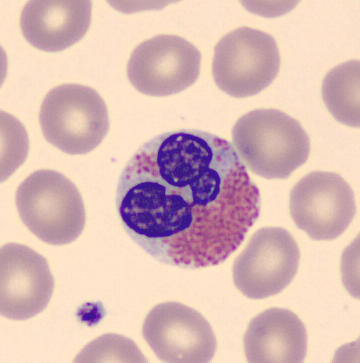 Q: What type of cell is this?
A: It is an eosinophilic granulocyte.